Bone marrow smear. Single-cell crop: 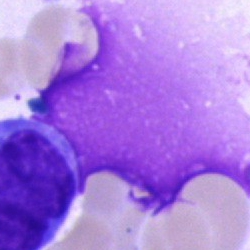

Artifact.